Bone marrow smear; image size 250×250; Pappenheim-stained — 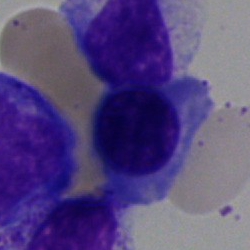

Cell: nucleated red blood cell.